Bone marrow aspirate smear: 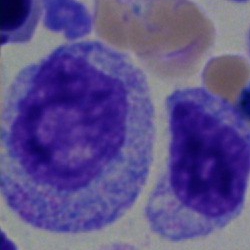

A myelocyte.